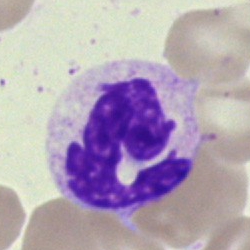
Q: Which cell type is shown here?
A: A polymorphonuclear neutrophil.